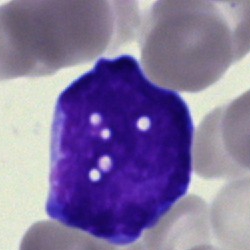Showing a blast cell.